Bone marrow smear
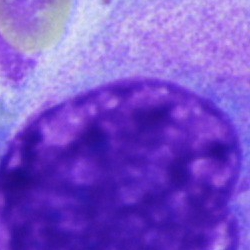

Morphology — cell not matching the other categories.